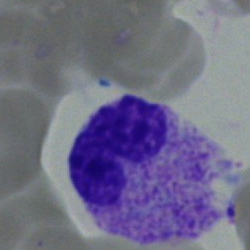

Cell type — band-form neutrophil.